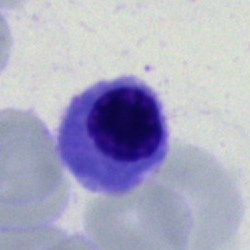
Bone marrow smear showing a nucleated red cell.